Bone marrow smear — 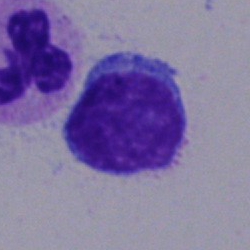

The cell shown is a lymphocyte.